Peripheral blood smear · Romanowsky stain:
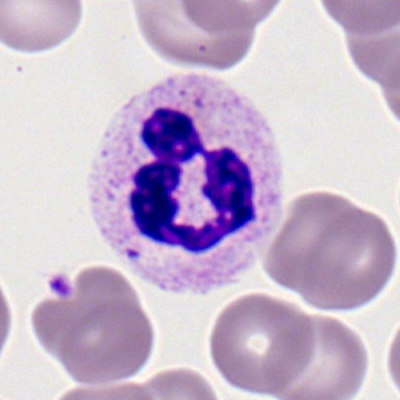Q: Identify the cell.
A: This is a neutrophil (segmented).